Bone marrow smear
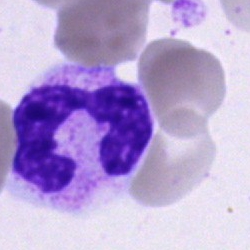This is a polymorphonuclear neutrophil.